Bone marrow aspirate smear:
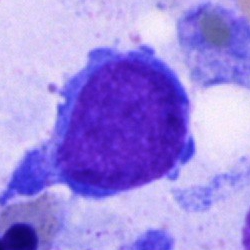
The cell shown is a blast.